Bone marrow smear · 250 by 250 pixels — 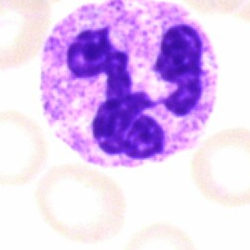 Specimen: bone marrow smear.
Classification: segmented neutrophil.
Lineage: myeloid.